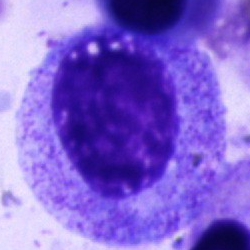Cell at the center identified as a progranulocyte.